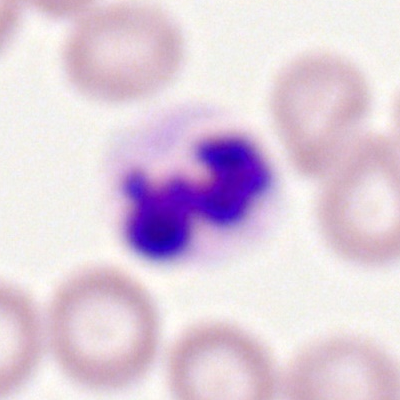

Q: What type of cell is this?
A: Polymorphonuclear neutrophil.